Bone marrow aspirate smear: 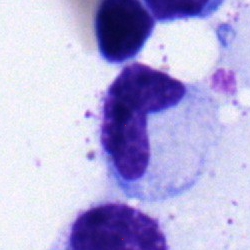
Specimen: bone marrow aspirate smear.
Morphological class: band-form neutrophil.